Bone marrow smear
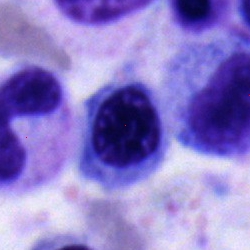This is a nucleated red blood cell.